Bone marrow smear. 250×250. 40× oil immersion:
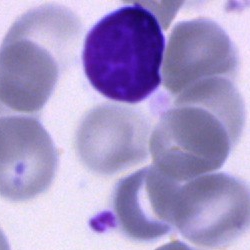Q: What type of cell is this?
A: A lymphocyte.